Brightfield microscopy, 40× oil immersion · bone marrow smear.
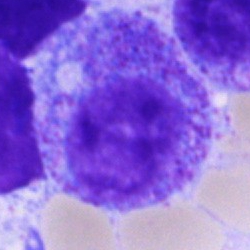
Morphology consistent with a progranulocyte.